Bone marrow aspirate smear — 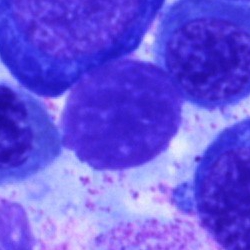

The cell type is lymphocyte.